Bone marrow aspirate smear
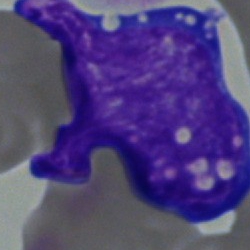 Cell at the center identified as a blast.